Bone marrow smear — 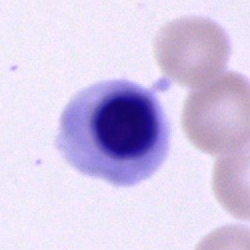
Morphology → normoblast.